Bone marrow aspirate smear: 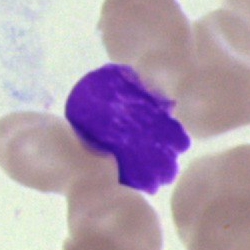Showing an artifact.